Bone marrow aspirate smear: 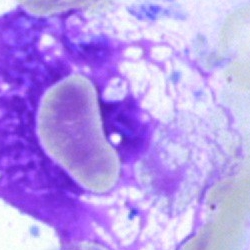
Q: What is shown here?
A: It is an artefact.